Bone marrow smear · 250 by 250 pixels — 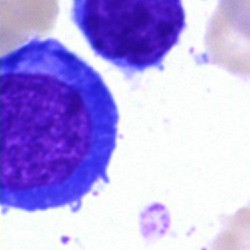

Showing a nucleated red blood cell.